Cell of interest centered in the field; bone marrow aspirate smear; image size 250×250: 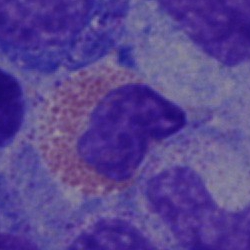
Impression → eosinophil.